Cell of interest centered in the field. Bone marrow aspirate smear — 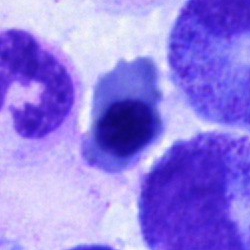 {"cell_type": "erythroblast", "lineage": "erythroid"}